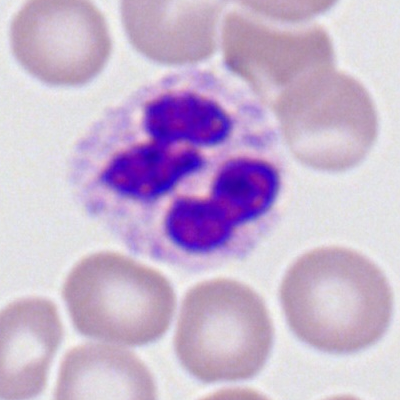Peripheral blood film, cell at the center — neutrophil (segmented).